Bone marrow aspirate smear · cropped around one cell:
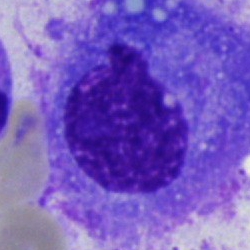The cell shown is a plasmacyte.